Bone marrow aspirate smear — 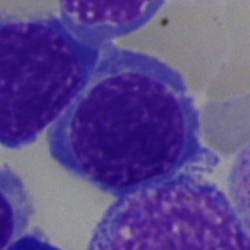
{"cell_type": "normoblast", "lineage": "erythroid"}